250×250 px; bone marrow aspirate smear: 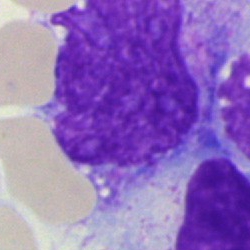
{"cell_type": "artifact"}